Bone marrow aspirate smear.
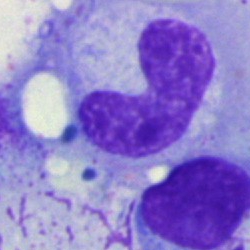Cell — band-form neutrophil.